Peripheral blood film; 100× oil immersion; 400×400 px
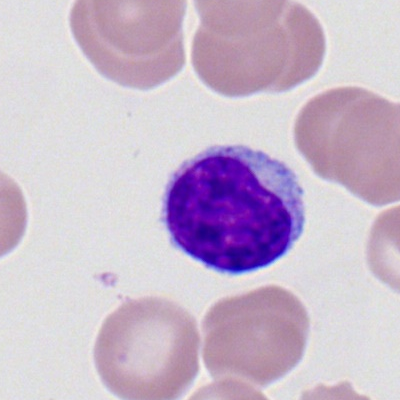 Cell at the center identified as a typical lymphocyte.